Peripheral blood film — 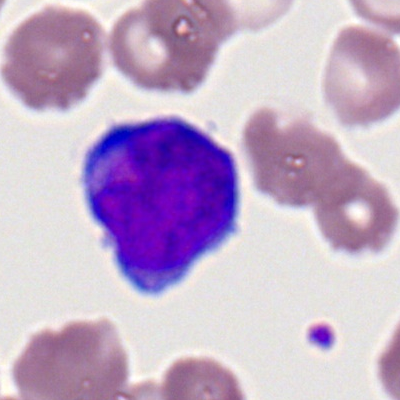
Q: What is the morphological classification of this cell?
A: A myeloid blast.